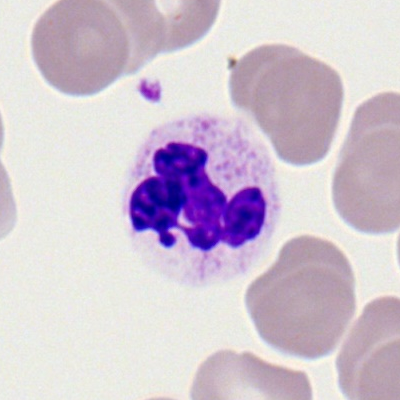Specimen: peripheral blood film.
Cell type: polymorphonuclear neutrophil.
Lineage: myeloid.